Bone marrow smear — 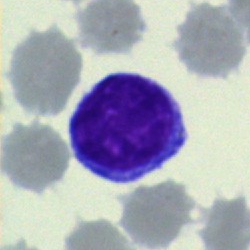

Classification: lymphocyte.